Bone marrow aspirate smear
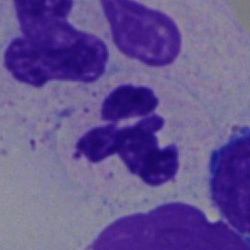Neutrophil (segmented).